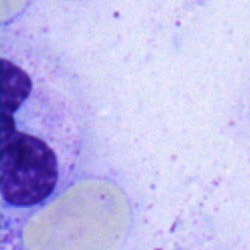
Single-cell crop from a bone marrow smear: band neutrophil.